Bone marrow aspirate smear; 250 by 250 pixels — 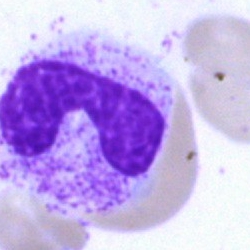
Classification = band neutrophil.